Bone marrow aspirate smear
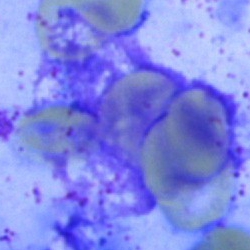
Classification — artifact.